Peripheral blood smear:
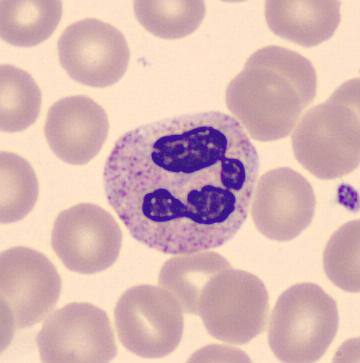Q: Which cell type is shown here?
A: It is a polymorphonuclear neutrophil.